250×250 · MGG-stained · bone marrow aspirate smear
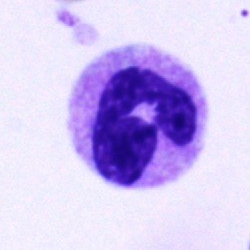
A neutrophil (segmented).